Bone marrow smear. May-Grünwald-Giemsa/Pappenheim stain. 250×250 px — 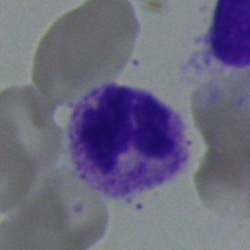 Q: What is shown here?
A: This is a polymorphonuclear neutrophil.